40× oil immersion; bone marrow smear; May-Grünwald-Giemsa stain:
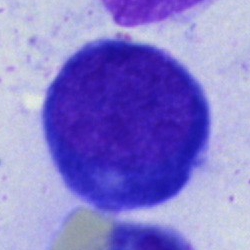
Cell at the center identified as a pronormoblast.